Bone marrow aspirate smear · brightfield microscopy, 40× oil immersion.
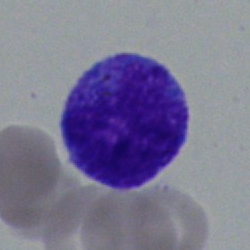 Cell — monocyte.